Bone marrow smear:
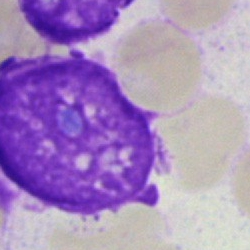

Showing an artifact.